Bone marrow smear · 250×250 · brightfield, 40× oil-immersion objective — 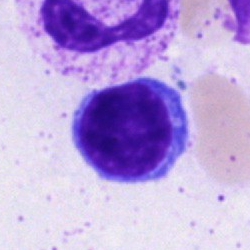The cell type is lymphocyte.